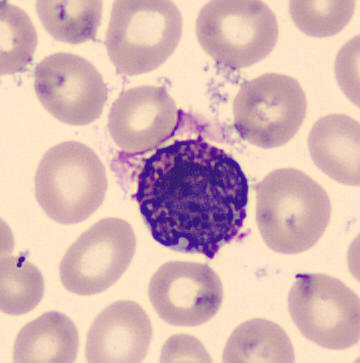Classification: basophilic granulocyte.